Bone marrow aspirate smear: 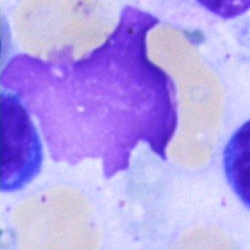
Q: What is shown here?
A: It is an artefact.